Peripheral blood smear: 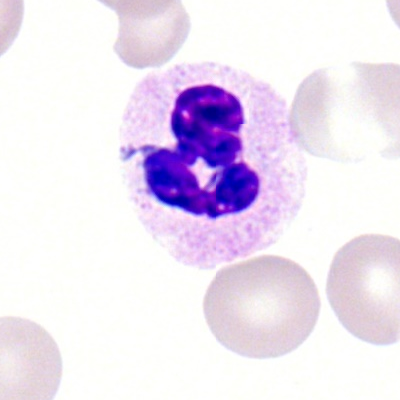The classification is segmented neutrophil.